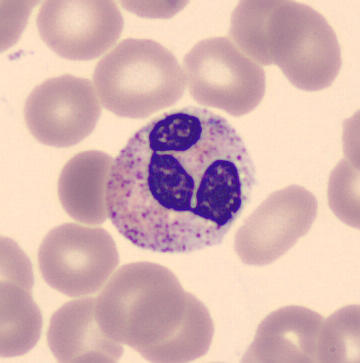

Image: Peripheral blood smear · CellaVision DM96 · 360×363.

The cell is polymorphonuclear neutrophil.